Bone marrow aspirate smear
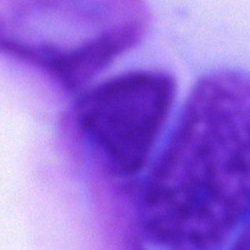
The cell shown is an artefact.